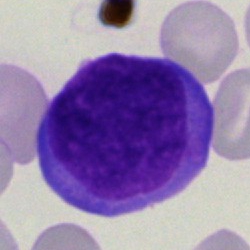

Morphology → blast.